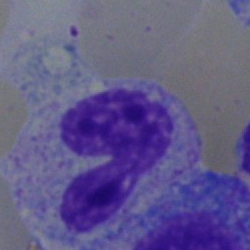

Cell at the center identified as a neutrophil (band).